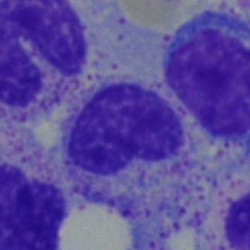Classification = metamyelocyte.